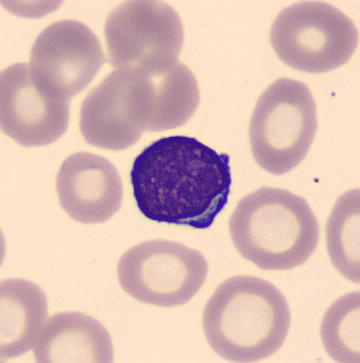Specimen: peripheral blood film.
Cell type: lymphocyte.
Lineage: lymphoid.